Pappenheim-stained. 250 by 250 pixels. Bone marrow smear — 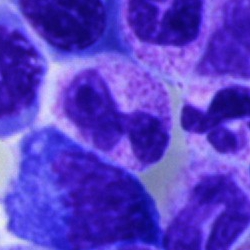
Showing a polymorphonuclear neutrophil.